Bone marrow smear
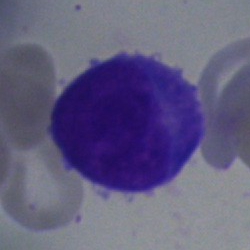
Showing a blast cell.